Romanowsky stain; peripheral blood smear:
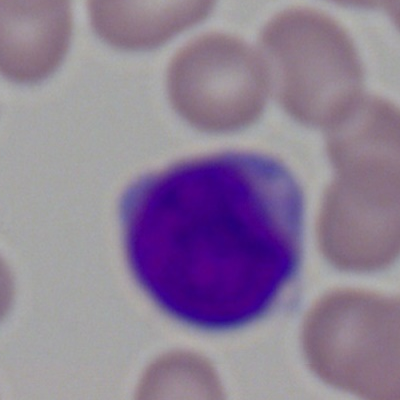
The cell shown is a myeloblast.